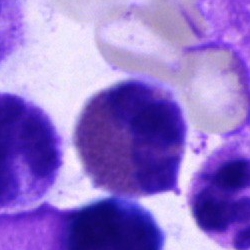 Cell type — eosinophilic granulocyte.